Bone marrow smear · May-Grünwald-Giemsa stain:
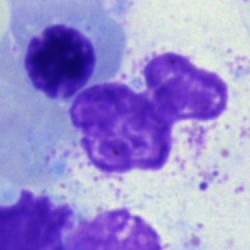Showing a polymorphonuclear neutrophil.